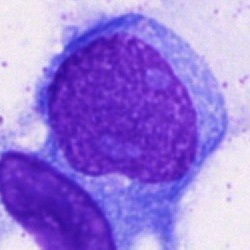 {"cell_type": "blast"}